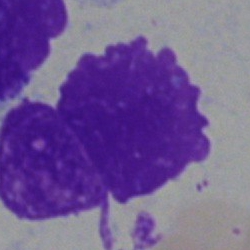
Impression — artifact.